Bone marrow aspirate smear · May-Grünwald-Giemsa stain · field centered on one cell.
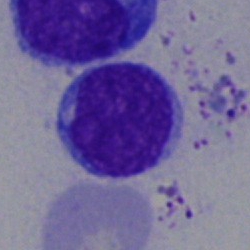 Impression — lymphocyte.